Bone marrow aspirate smear
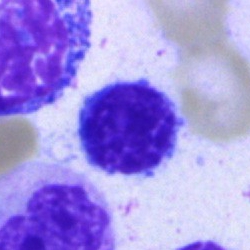 Cell = lymphocyte.